Bone marrow aspirate smear
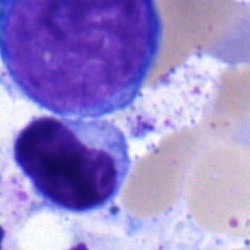
Morphological class: pronormoblast.